Bone marrow smear — 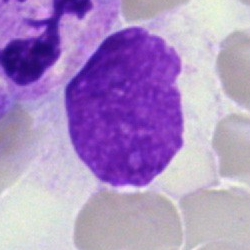 Cell at the center identified as an artefact.